May-Grünwald-Giemsa/Pappenheim stain · 250×250 px · bone marrow aspirate smear
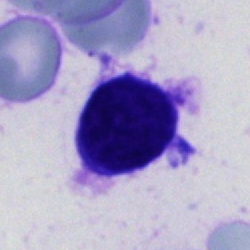
{"cell_type": "unidentifiable cell"}